Bone marrow smear. Brightfield microscopy, 40× oil immersion: 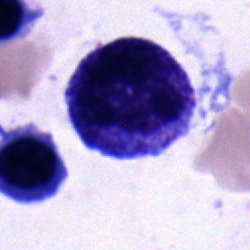Q: Identify the cell.
A: This is a progranulocyte.